Field centered on one cell. Bone marrow aspirate smear:
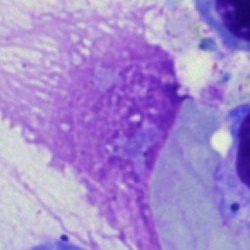

This is an artifact.